250 by 250 pixels · bone marrow smear: 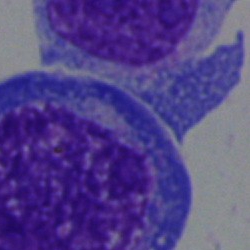 Specimen: bone marrow smear.
Cell type: blast cell.